Peripheral blood smear · M8 digital microscope (Precipoint), 100× oil immersion: 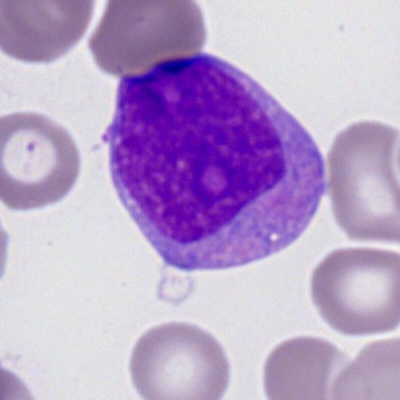
A myeloid blast.